Bone marrow smear.
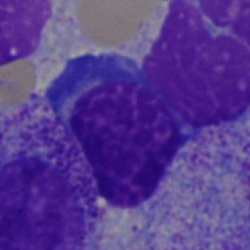

Lymphocyte.